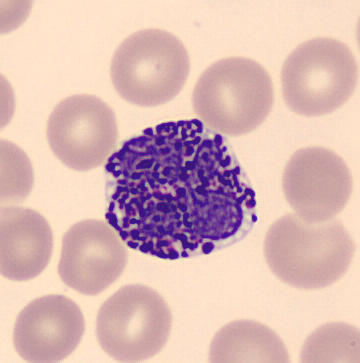 From a peripheral blood smear: a basophil.